May-Grünwald-Giemsa/Pappenheim stain. Bone marrow smear — 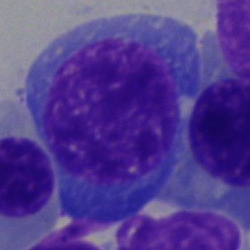{"cell_type": "erythroblast", "lineage": "erythroid"}